Bone marrow smear: 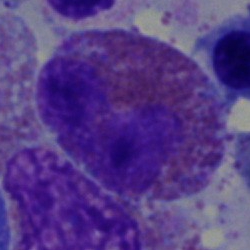
Morphology — eosinophil.